Brightfield, 100× oil-immersion objective. Peripheral blood smear — 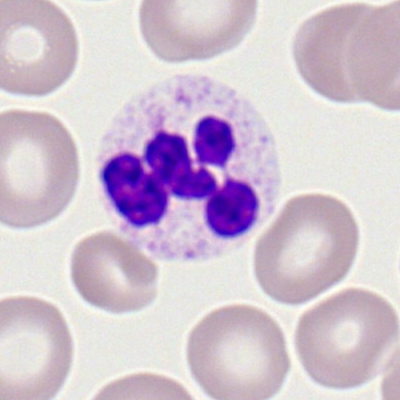 Cell — neutrophil (segmented).